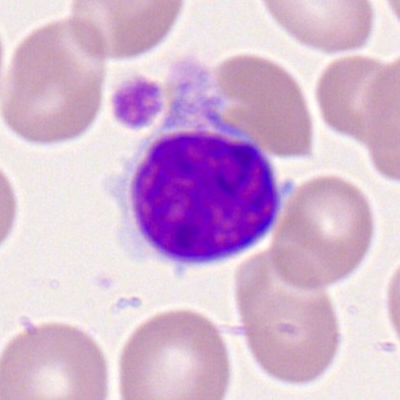Impression — typical lymphocyte.